Bone marrow smear; MGG-stained; image size 250×250:
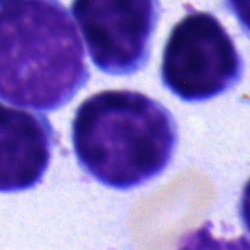
Morphology consistent with a lymphocyte.